Bone marrow smear — 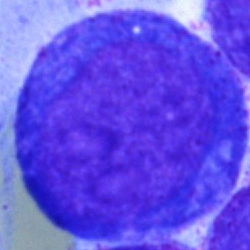

Morphology → progranulocyte.